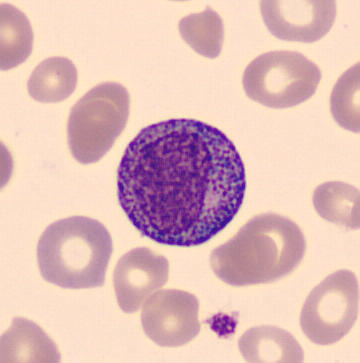

The morphological class is promyelocyte.
Image: Peripheral blood smear.